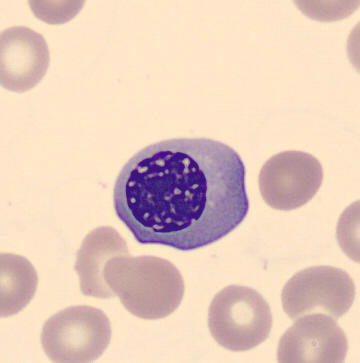 Cell of interest centered in the field; peripheral blood film.

Identified as an erythroblast.